250×250 px; bone marrow smear:
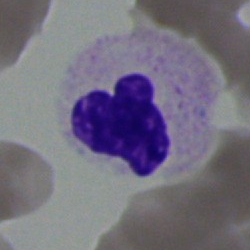 Morphological class: neutrophil (segmented).